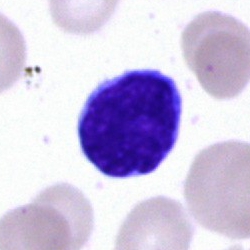

Bone marrow aspirate smear, cell at the center — lymphocyte.